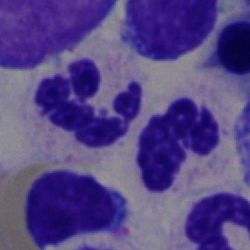 Q: What is shown here?
A: Neutrophil (segmented).